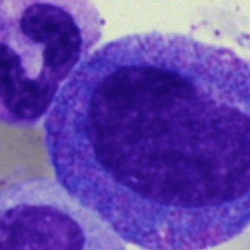

Q: Identify the cell.
A: A progranulocyte.